May-Grünwald-Giemsa/Pappenheim stain; bone marrow smear: 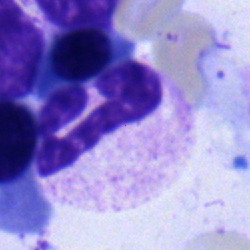
Morphology — segmented neutrophil.